Bone marrow smear. Brightfield microscopy, 40× oil immersion.
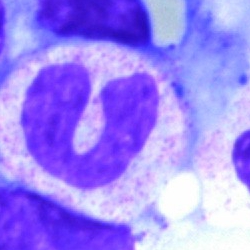{"cell_type": "neutrophil (band)"}